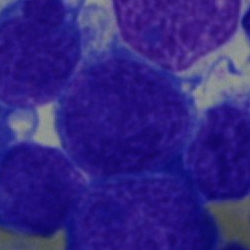
Impression → blast cell.